Peripheral blood film:
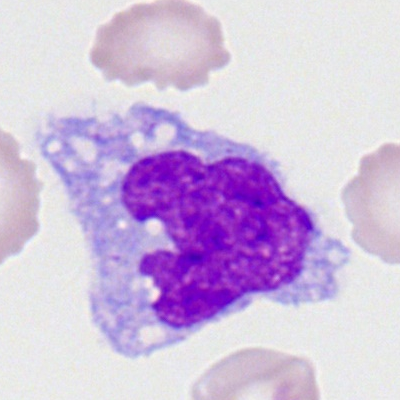
Monocyte.